Bone marrow aspirate smear. 250 by 250 pixels. Cell of interest centered in the field: 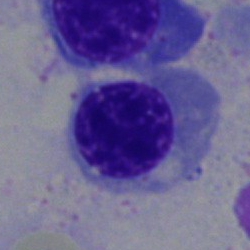
Morphology → nucleated red blood cell.